Bone marrow smear
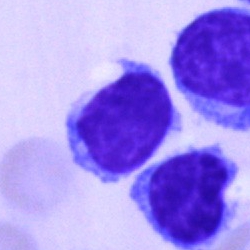 Cell — lymphocyte.